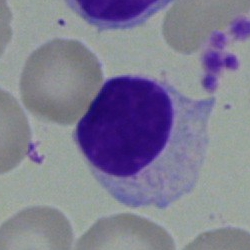

Q: Which cell type is shown here?
A: This is a lymphocyte.